Bone marrow smear — 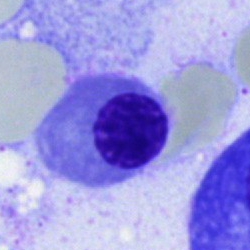The cell type is normoblast.